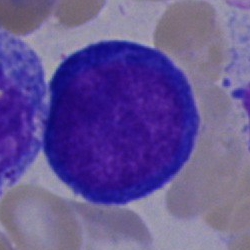
{"cell_type": "blast"}